Cell of interest centered in the field; peripheral blood smear.
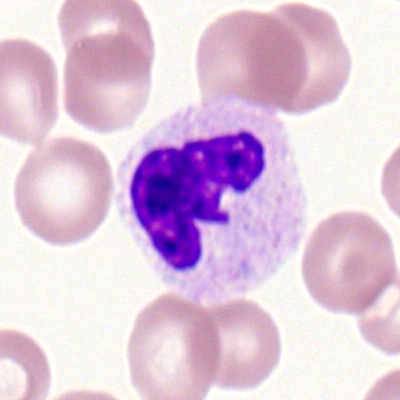
This is a neutrophil (segmented).